Bone marrow smear; brightfield, 40× oil-immersion objective
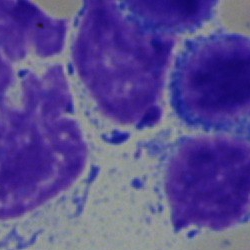

The cell shown is a lymphocyte.